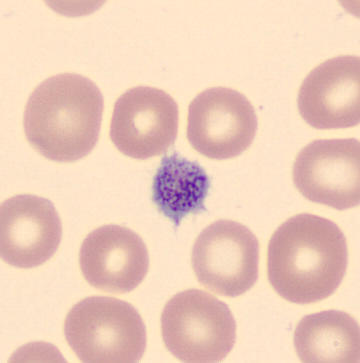
{"cell_type": "platelet (thrombocyte)"}

Peripheral blood film.